May-Grünwald-Giemsa stain · bone marrow smear · single-cell crop — 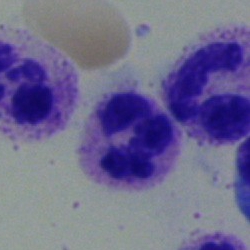

Morphology consistent with a neutrophil (segmented).